Bone marrow aspirate smear. 250×250. Cell of interest centered in the field
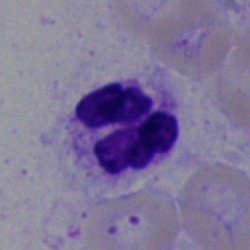
Morphology consistent with a segmented neutrophil.